Romanowsky stain; peripheral blood smear.
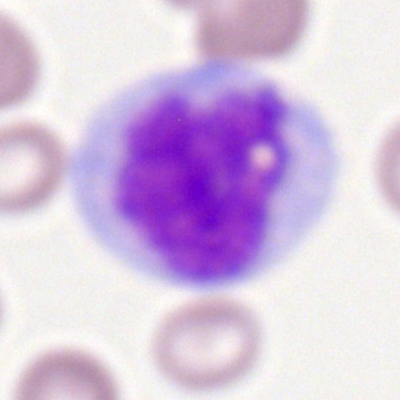
Q: Which cell type is shown here?
A: It is a monocyte.